Bone marrow smear
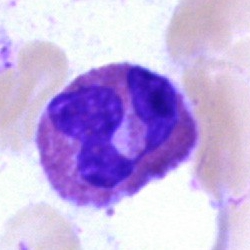{"cell_type": "eosinophil", "lineage": "myeloid"}